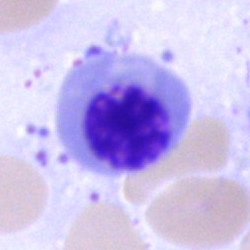

A nucleated red cell.